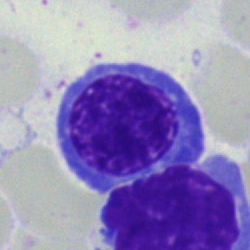

Q: Identify the cell.
A: This is a normoblast.